Bone marrow aspirate smear. 250×250 px.
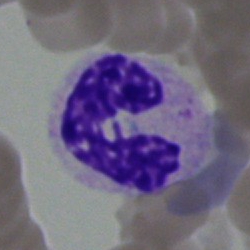
Morphological class: neutrophil (segmented).